Peripheral blood film:
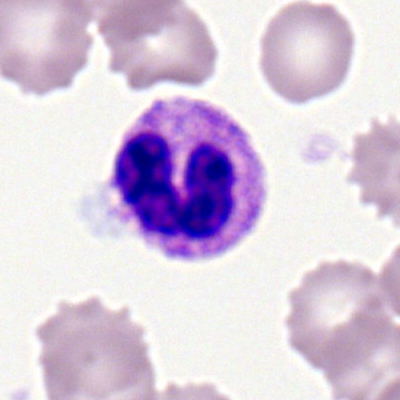 Impression → segmented neutrophil.